Bone marrow aspirate smear
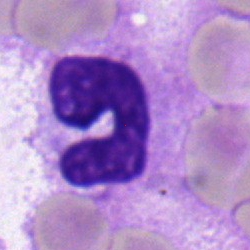

Morphology → band neutrophil.